Cropped around one cell. 250×250 px. Bone marrow aspirate smear — 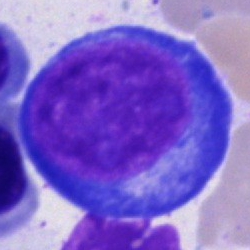
Morphology — pronormoblast.